Bone marrow aspirate smear.
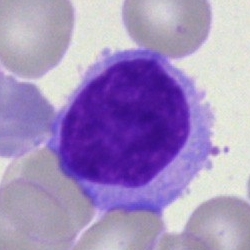
Morphological class — lymphocyte.